Bone marrow smear: 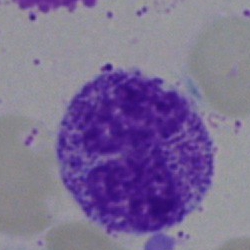Q: What type of cell is this?
A: Polymorphonuclear neutrophil.